Peripheral blood smear. 100× oil immersion, 14.14 px/µm: 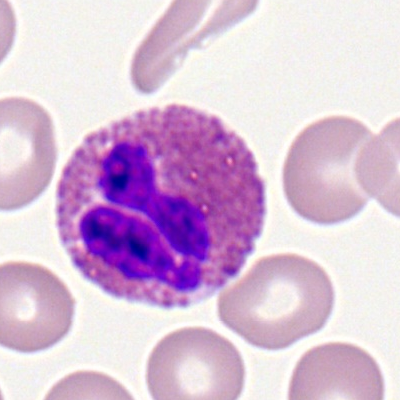Morphology — eosinophil.